Bone marrow aspirate smear: 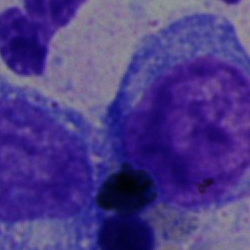
Impression → blast.